Bone marrow aspirate smear.
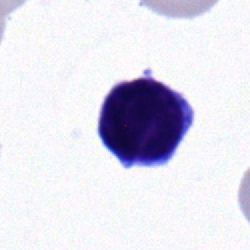Morphological class = lymphocyte.